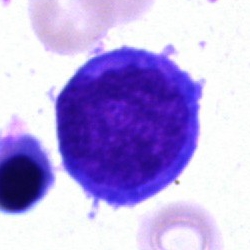The cell shown is a blast.